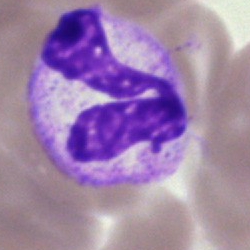A neutrophil (segmented).